Peripheral blood smear; 360×363.
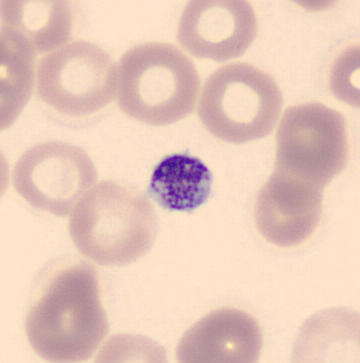
A platelet (thrombocyte).